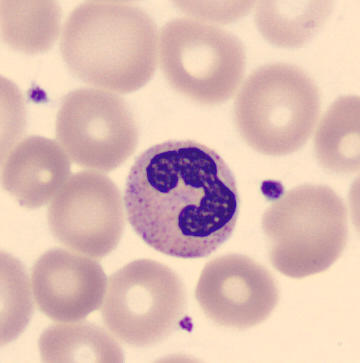
Preparation: Peripheral blood film. Showing a neutrophil (band).